Bone marrow smear
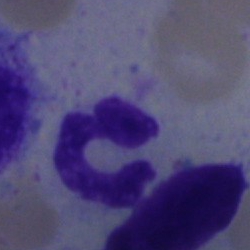
The classification is segmented neutrophil.